Bone marrow smear · 250×250 px · cropped around one cell
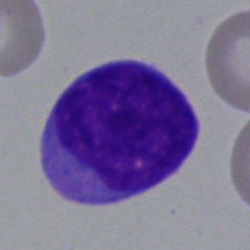A blast cell.